Bone marrow aspirate smear
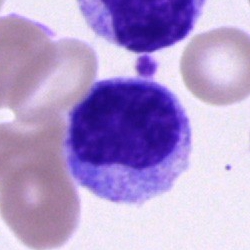
Q: What is shown here?
A: This is an unidentifiable cell.